Bone marrow aspirate smear — 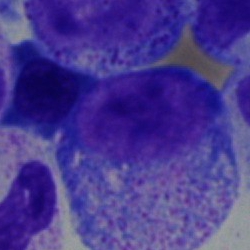
Classification — progranulocyte.